Bone marrow aspirate smear · 250×250
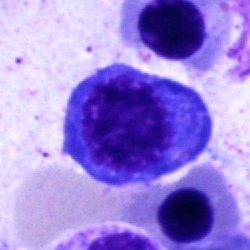A nucleated red cell.